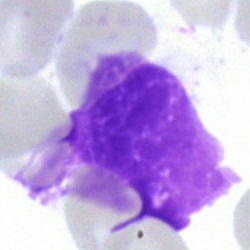
Cell at the center identified as a Gumprecht shadow.